Bone marrow aspirate smear: 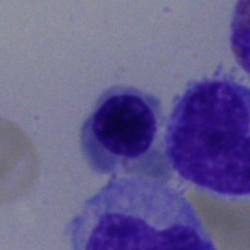 The classification is normoblast.